Brightfield microscopy, 40× oil immersion · bone marrow smear
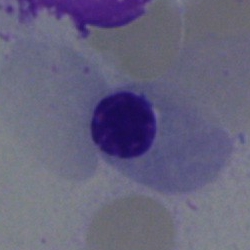 Specimen: bone marrow aspirate smear.
Cell: erythroblast.
Lineage: erythroid.